Bone marrow smear: 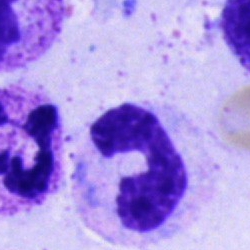
Cell type: stab cell.